Brightfield, 40× oil-immersion objective; bone marrow smear: 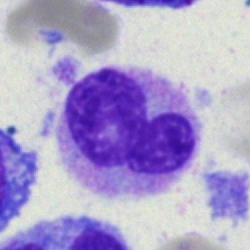

Cell: neutrophil (band).